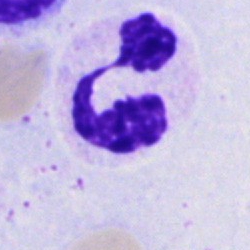

Q: What is shown here?
A: A neutrophil (segmented).